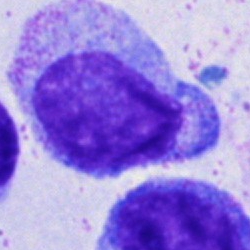

Classification: progranulocyte.